100× oil immersion, 14.14 px/µm; peripheral blood smear; Romanowsky-type stain — 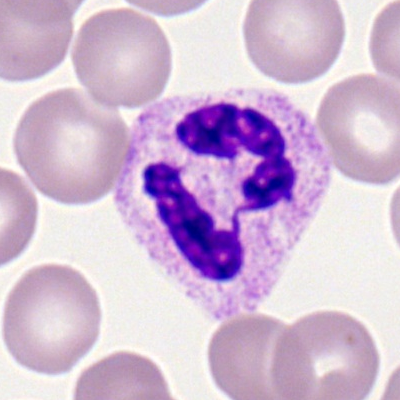
Morphology consistent with a polymorphonuclear neutrophil.